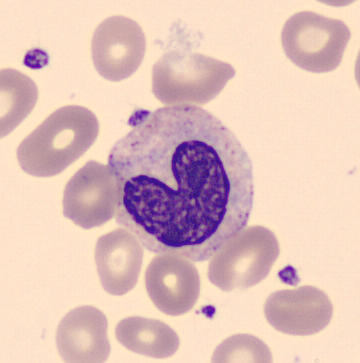

Cropped around one cell.

Specimen: peripheral blood smear.
Morphological class: band neutrophil.